Bone marrow smear; single-cell crop.
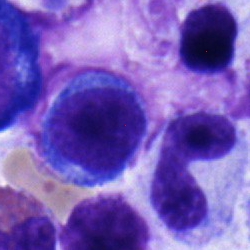

The cell shown is a lymphocyte.